Bone marrow smear; 250×250 px; Pappenheim-stained:
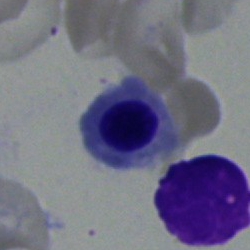

Morphological class: nucleated red blood cell.